Bone marrow aspirate smear: 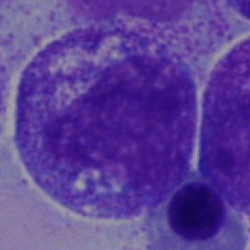
Specimen: bone marrow aspirate smear.
Cell type: progranulocyte.
Lineage: myeloid.